Peripheral blood film: 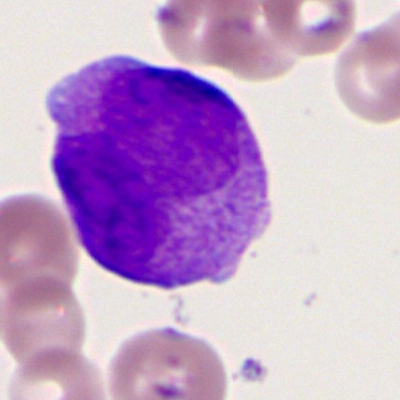

{"cell_type": "promyelocyte (bilobed)"}